Bone marrow smear; cell of interest centered in the field; image size 250×250:
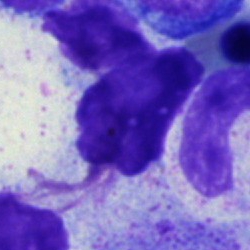
Morphology consistent with an artifact.